Bone marrow aspirate smear
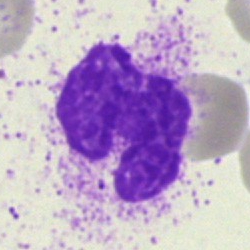
Morphological class: neutrophil (segmented).